Bone marrow smear.
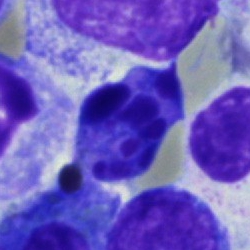
Artifact.